250×250 px; bone marrow aspirate smear.
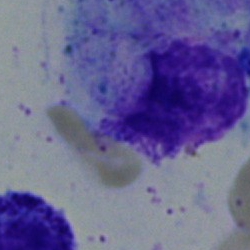
The cell shown is an artifact.